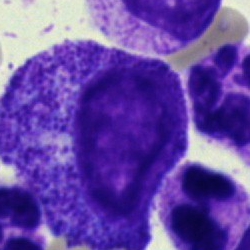

Showing a promyelocyte.